Bone marrow smear — 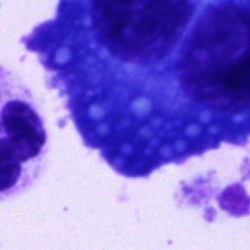A plasmacyte.